Bone marrow aspirate smear
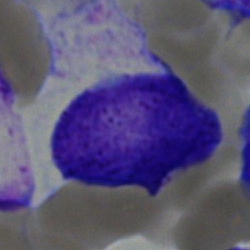
Morphology consistent with a blast.